Bone marrow aspirate smear
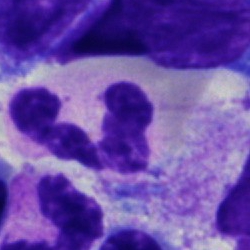
Q: Identify the cell.
A: A neutrophil (segmented).